Bone marrow aspirate smear — 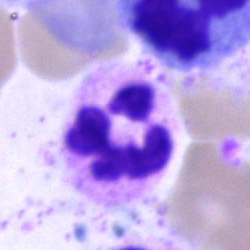 A polymorphonuclear neutrophil.